Bone marrow smear:
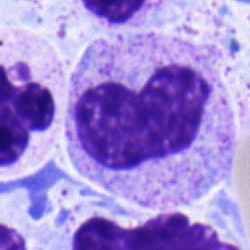Specimen: bone marrow aspirate smear.
Cell: band neutrophil.
Lineage: myeloid.